Bone marrow smear — 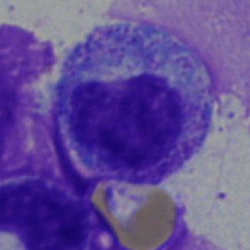
Morphology consistent with a myelocyte.